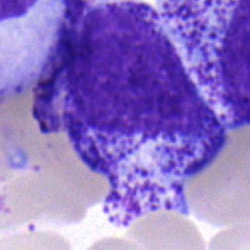 Morphology → myelocyte.